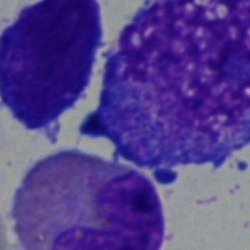The cell shown is an eosinophilic granulocyte.